Bone marrow smear: 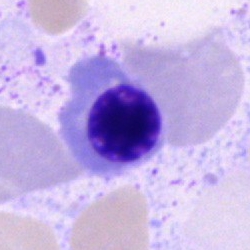Morphological class — normoblast.